Bone marrow smear — 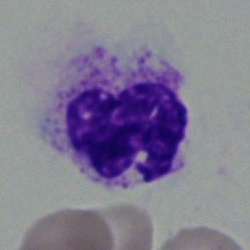
Specimen: bone marrow aspirate smear.
Cell: segmented neutrophil.
Lineage: myeloid.